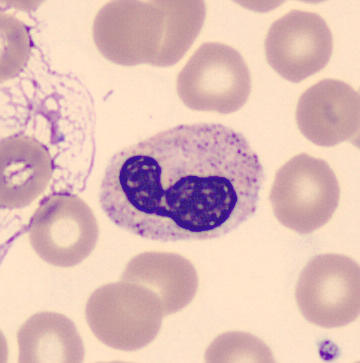
Impression → band-form neutrophil.
Peripheral blood film.